Bone marrow aspirate smear; 250×250 px.
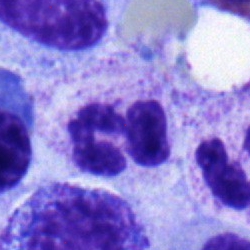 Q: Which cell type is shown here?
A: It is a neutrophil (segmented).